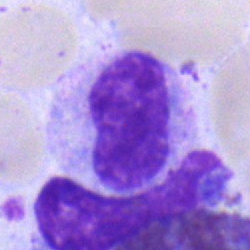
Q: Which cell type is shown here?
A: Metamyelocyte.